Bone marrow aspirate smear · MGG-stained.
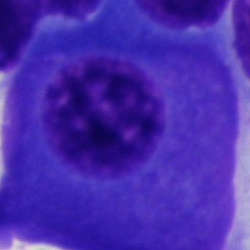Q: What type of cell is this?
A: A plasmacyte.